Bone marrow smear · 250×250 px · 40× objective, oil immersion.
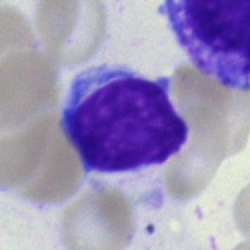
Lymphocyte.